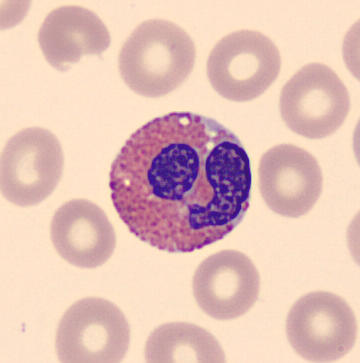

Peripheral blood smear showing an eosinophil.